Bone marrow aspirate smear · Pappenheim-stained — 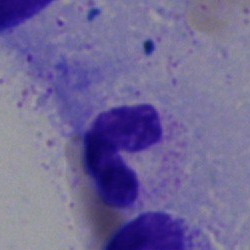

Cell at the center identified as a polymorphonuclear neutrophil.